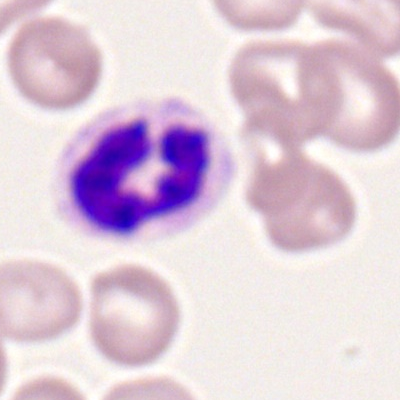

Classification — polymorphonuclear neutrophil.